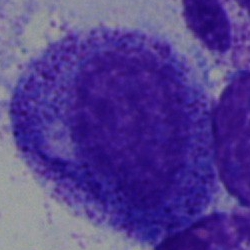Q: Which cell type is shown here?
A: It is a promyelocyte.